Bone marrow aspirate smear.
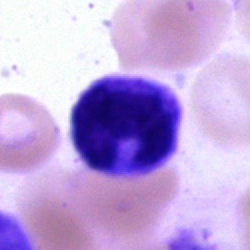Q: What is the morphological classification of this cell?
A: This is a monocyte.